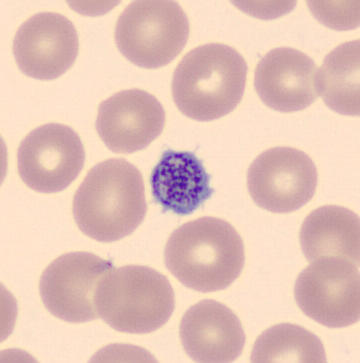 Image: Peripheral blood film. Q: What is this?
A: This is a platelet (thrombocyte).